Bone marrow smear. 40× oil immersion:
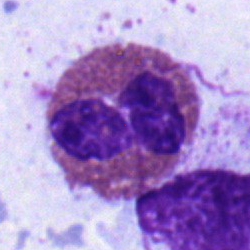Impression — eosinophilic granulocyte.